Bone marrow aspirate smear
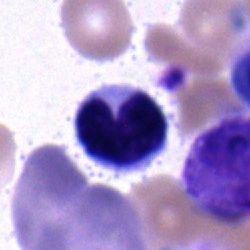Morphological class — band neutrophil.